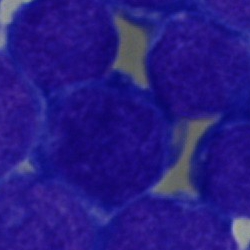

Showing a blast.